Bone marrow aspirate smear:
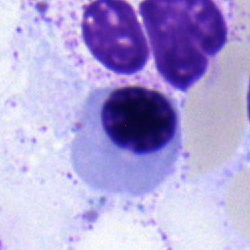
Showing a nucleated red blood cell.